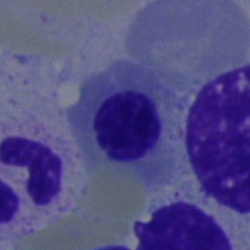Q: Identify the cell.
A: A nucleated red cell.